250×250 px; MGG-stained; bone marrow smear — 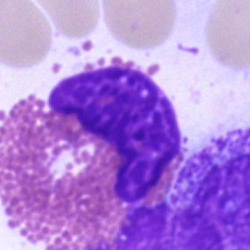
The cell shown is an eosinophilic granulocyte.